Bone marrow aspirate smear — 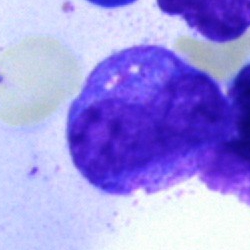
Morphological class = promyelocyte.